Bone marrow aspirate smear.
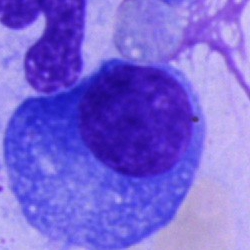

Morphology → plasmacyte.